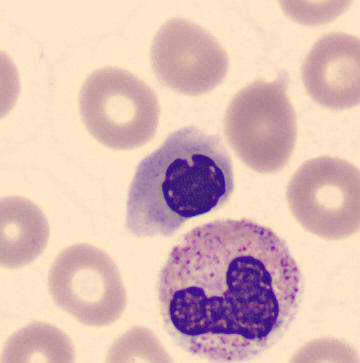
Single-cell crop from a peripheral blood smear: nucleated red blood cell.